Bone marrow smear: 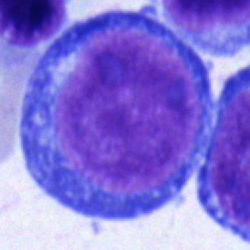
Impression → pronormoblast.